250×250. Bone marrow aspirate smear — 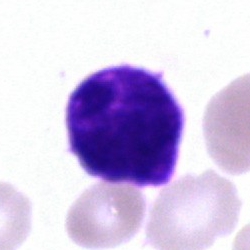
Morphology → lymphocyte.